Single-cell crop. Peripheral blood smear
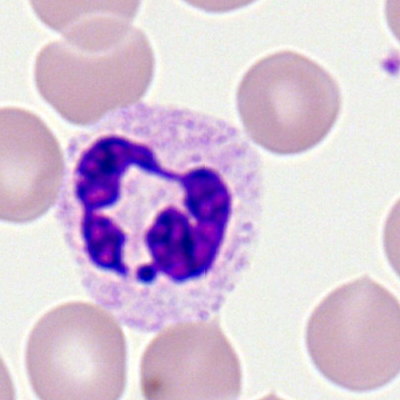 Cell at the center identified as a segmented neutrophil.